Cell of interest centered in the field · bone marrow aspirate smear · image size 250×250.
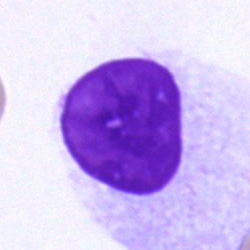

Showing an unidentifiable cell.